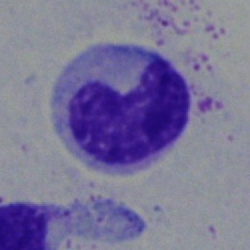
Morphology → metamyelocyte.